Bone marrow aspirate smear — 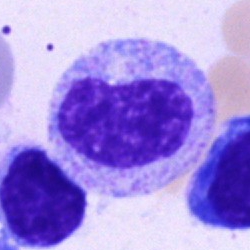 Q: Which cell type is shown here?
A: This is a metamyelocyte.